Bone marrow aspirate smear
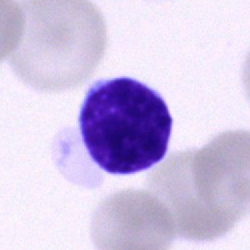

Showing a lymphocyte.